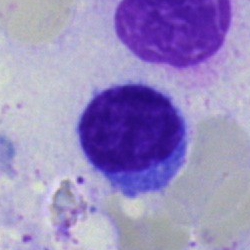

Morphological class = lymphocyte.